Peripheral blood film
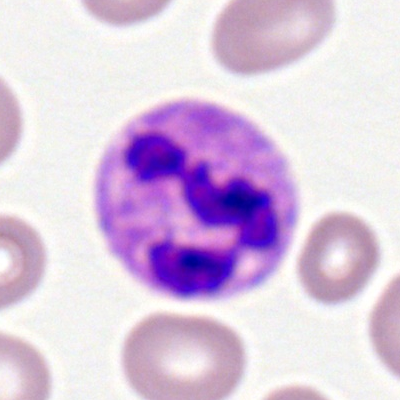 This is a segmented neutrophil.